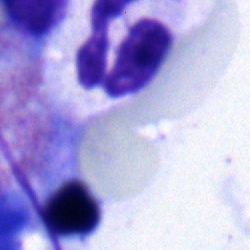

Bone marrow smear showing a segmented neutrophil.